May-Grünwald-Giemsa/Pappenheim stain · bone marrow aspirate smear
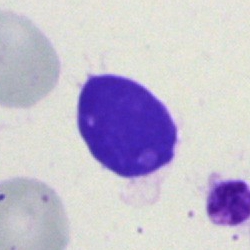

Artefact.